Bone marrow smear.
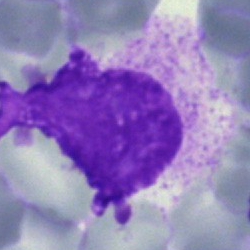The cell shown is an artefact.